Bone marrow smear:
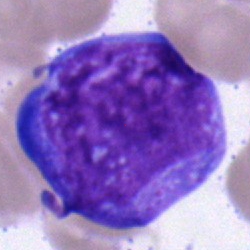A blast.